Cropped around one cell. Brightfield, 100× oil-immersion objective. Peripheral blood smear: 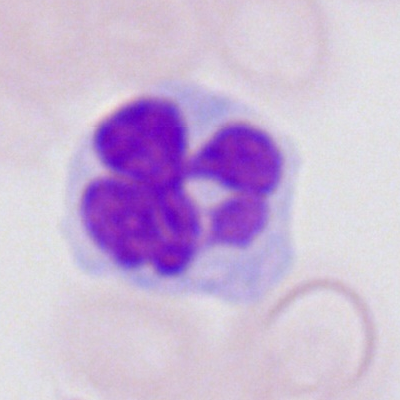
{"cell_type": "monocyte", "lineage": "myeloid"}